Bone marrow smear · brightfield, 40× oil-immersion objective · May-Grünwald-Giemsa/Pappenheim stain:
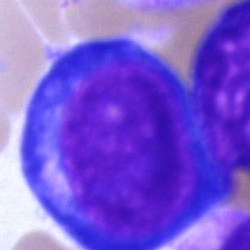Morphology consistent with a pronormoblast.